Peripheral blood smear
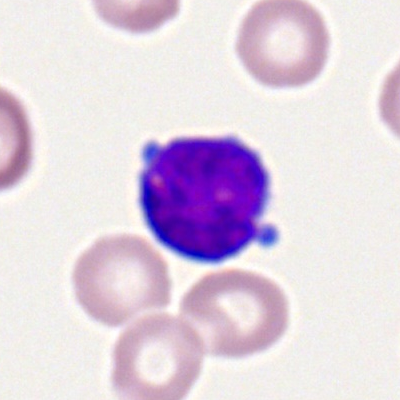
Morphology consistent with a lymphocyte.